40× oil immersion. Bone marrow aspirate smear
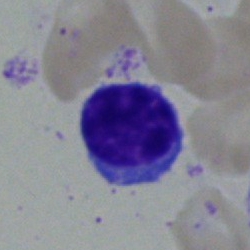
Cell = lymphocyte.